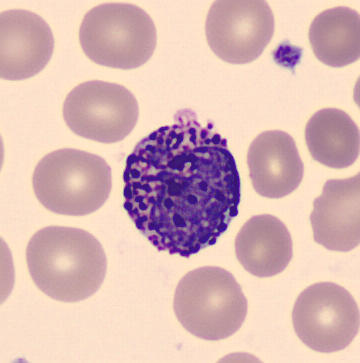

MGG-stained. Cell of interest centered in the field. Peripheral blood smear.

Basophilic granulocyte.